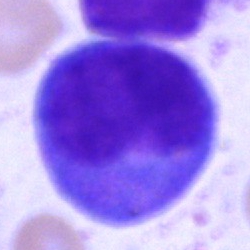 Q: Which cell type is shown here?
A: A monocyte.